250 by 250 pixels · bone marrow smear — 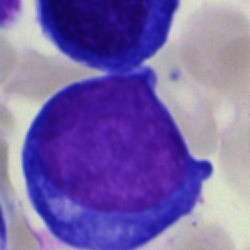

Cell: proerythroblast.